MGG-stained. Brightfield microscopy, 40× oil immersion. Bone marrow smear:
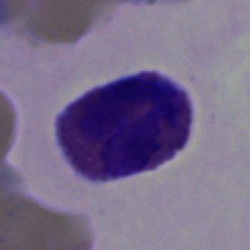 Morphological class — eosinophilic granulocyte.